Bone marrow aspirate smear · Pappenheim-stained · 250 by 250 pixels
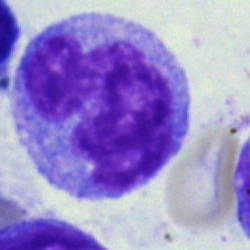
Lymphocyte.